Bone marrow aspirate smear.
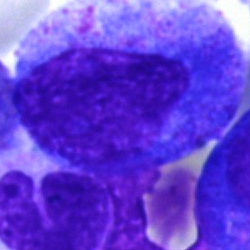
Specimen: bone marrow aspirate smear.
Classification: progranulocyte.
Lineage: myeloid.